Bone marrow aspirate smear
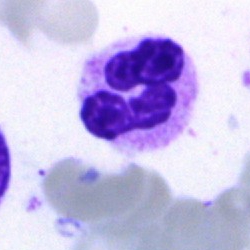
Q: What type of cell is this?
A: Polymorphonuclear neutrophil.